Bone marrow aspirate smear:
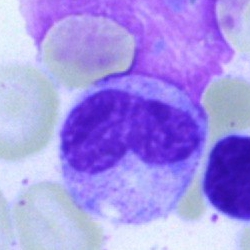

The classification is band-form neutrophil.